Bone marrow aspirate smear. Pappenheim-stained.
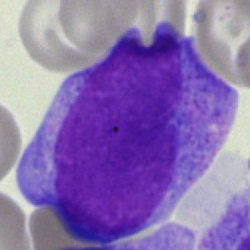Q: What type of cell is this?
A: This is a blast.